Bone marrow smear.
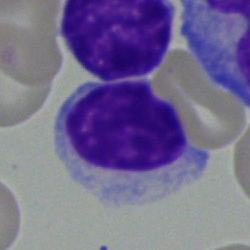Q: What is shown here?
A: It is a lymphocyte.